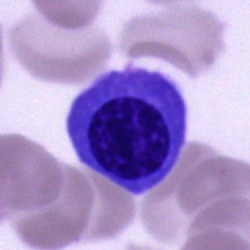
Nucleated red blood cell.